Bone marrow aspirate smear: 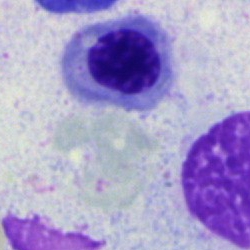

The classification is normoblast.